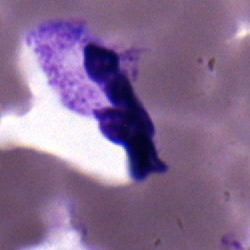

Cell type: polymorphonuclear neutrophil.